Bone marrow smear — 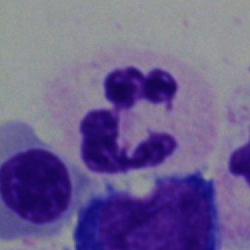 Impression — segmented neutrophil.